Bone marrow smear.
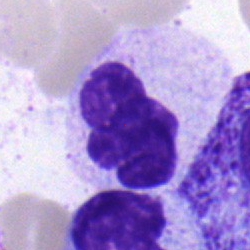

{"cell_type": "neutrophil (segmented)", "lineage": "myeloid"}